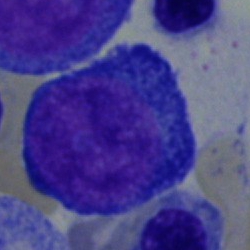The cell shown is a pronormoblast.